Bone marrow aspirate smear:
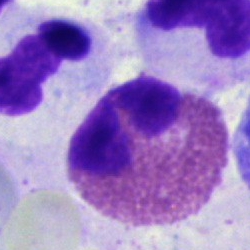

The cell is eosinophilic granulocyte.